Bone marrow aspirate smear: 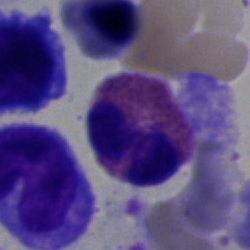 This is an eosinophil.